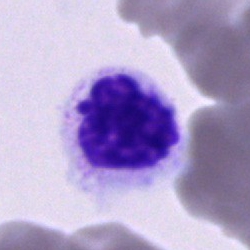

Bone marrow smear showing an unidentifiable cell.